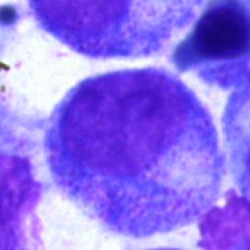 {"cell_type": "progranulocyte"}